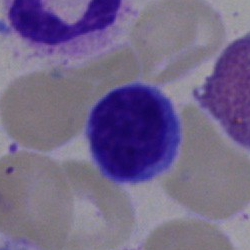 A lymphocyte.